Bone marrow smear
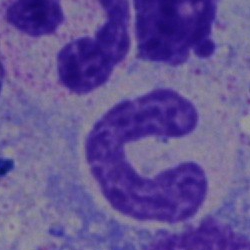

Morphological class = stab cell.